Bone marrow aspirate smear · 40× oil immersion — 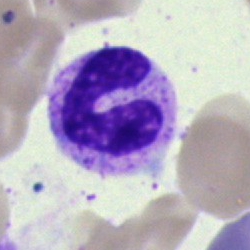
The cell shown is a band neutrophil.